Single-cell crop · peripheral blood film:
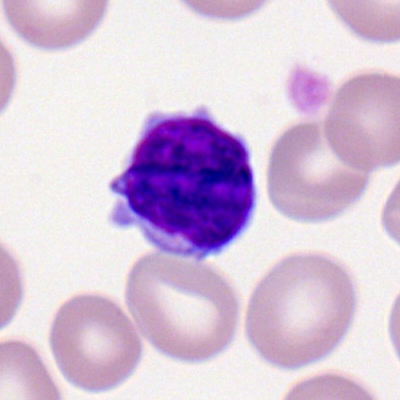

A lymphocyte.